Bone marrow aspirate smear
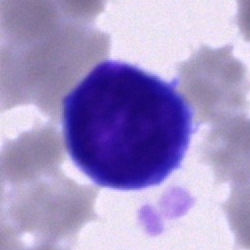

Blast cell.